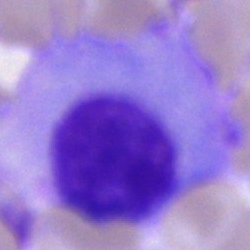Cell type: plasmacyte.